Bone marrow aspirate smear · field centered on one cell:
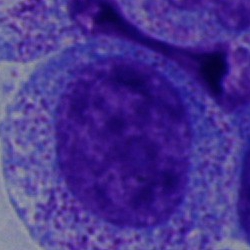

Morphology — progranulocyte.